Peripheral blood film:
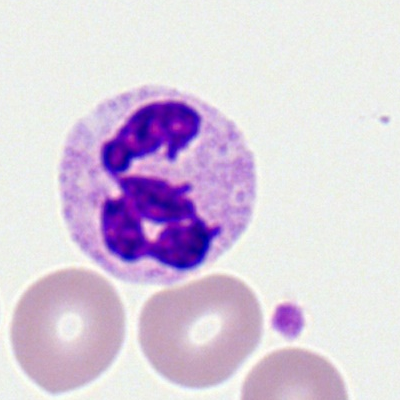

Classification — polymorphonuclear neutrophil.